May-Grünwald-Giemsa stain. Bone marrow aspirate smear
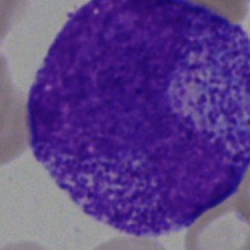 Cell type — promyelocyte.